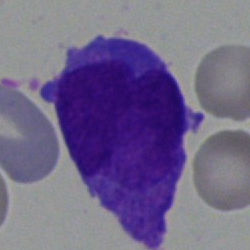
Bone marrow smear showing a blast cell.